Bone marrow smear:
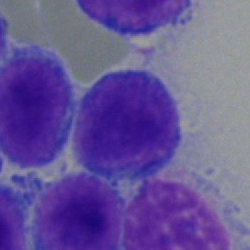

Morphology → lymphocyte.